Bone marrow smear — 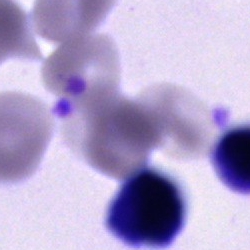Morphology consistent with an unidentifiable cell.